Cell of interest centered in the field; 100× oil immersion, 14.14 px/µm; peripheral blood film
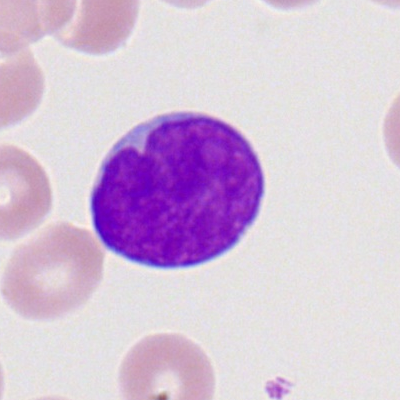
Cell = lymphocyte.